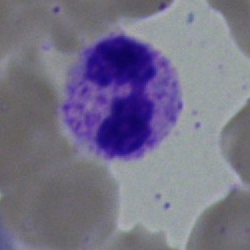

The cell shown is a polymorphonuclear neutrophil.